40× objective, oil immersion; bone marrow aspirate smear
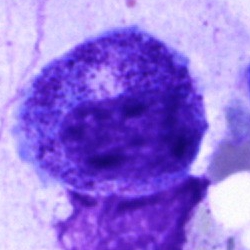This is a promyelocyte.